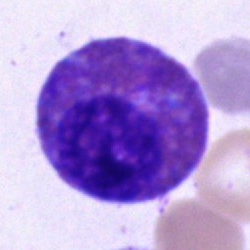Morphological class = eosinophil.